100× oil immersion, 14.14 px/µm; peripheral blood smear: 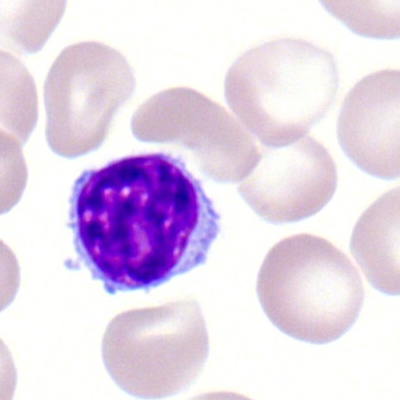

Cell type = lymphocyte.